Bone marrow smear: 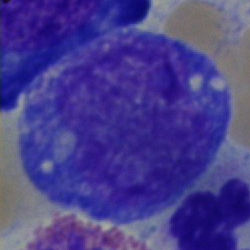 Morphology → blast.